250×250 px. Pappenheim-stained. Bone marrow aspirate smear — 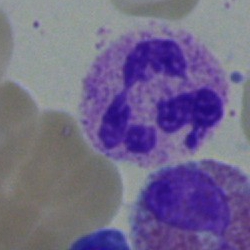Specimen: bone marrow aspirate smear.
Classification: neutrophil (segmented).
Lineage: myeloid.